Single-cell crop; bone marrow aspirate smear:
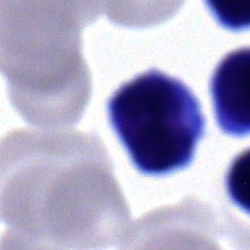Morphology consistent with a lymphocyte.